May-Grünwald-Giemsa/Pappenheim stain. Bone marrow smear.
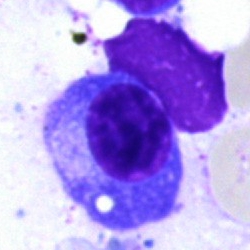

Morphology — plasma cell.